Bone marrow smear; cropped around one cell; MGG-stained:
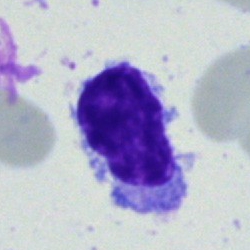
Q: Identify the cell.
A: Lymphocyte.